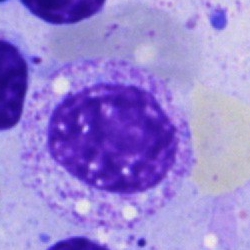

Morphological class: myelocyte.